Cell of interest centered in the field · peripheral blood film: 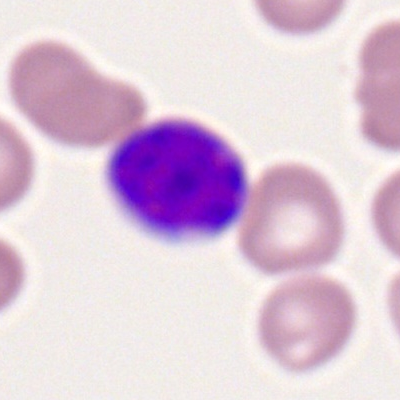Typical lymphocyte.